Bone marrow aspirate smear:
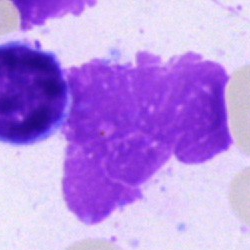 Q: What is shown here?
A: An artifact.